Bone marrow aspirate smear — 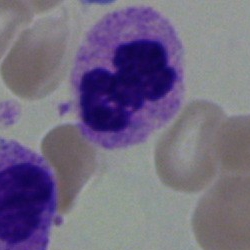
This is a segmented neutrophil.